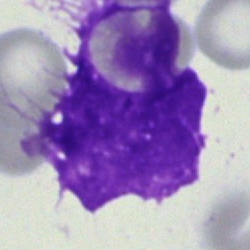

Morphology consistent with an artefact.